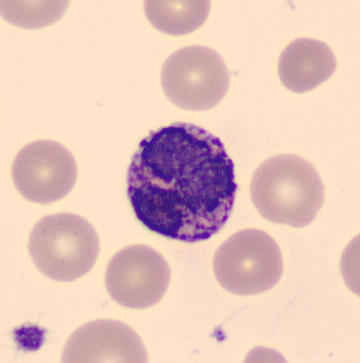
Basophil. Acquisition: Peripheral blood smear.